Romanowsky-type stain. Peripheral blood smear.
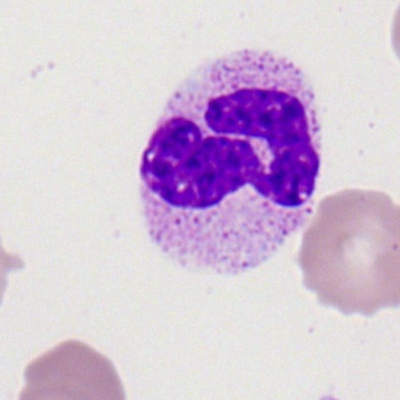{"cell_type": "segmented neutrophil", "lineage": "myeloid"}